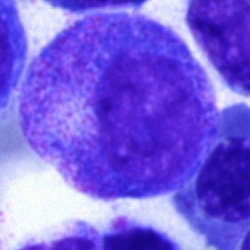 The cell shown is a promyelocyte.